Bone marrow smear — 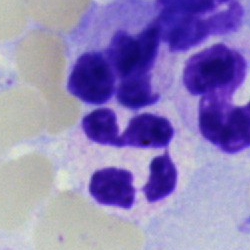

Morphological class — segmented neutrophil.